Pappenheim-stained; bone marrow aspirate smear
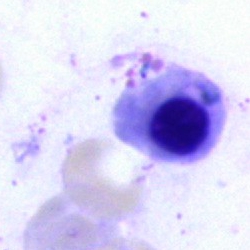 A nucleated red blood cell.